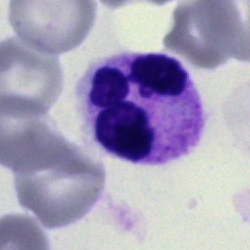Cell at the center identified as a polymorphonuclear neutrophil.